May-Grünwald-Giemsa stain. Bone marrow aspirate smear — 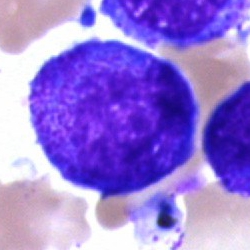 Impression — promyelocyte.